Bone marrow aspirate smear
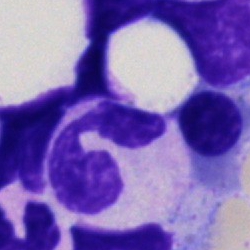

A segmented neutrophil.